Bone marrow aspirate smear.
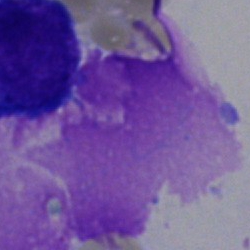
Cell at the center identified as an artifact.